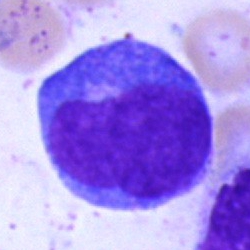

Morphology — blast.